Bone marrow smear. Cell of interest centered in the field.
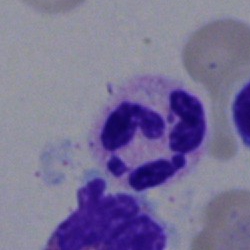
Neutrophil (segmented).